Brightfield, 40× oil-immersion objective. Bone marrow aspirate smear. Single-cell crop:
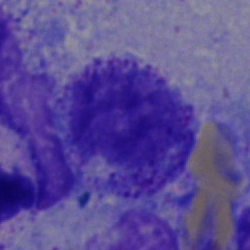The morphological class is myelocyte.